Bone marrow aspirate smear; brightfield, 40× oil-immersion objective.
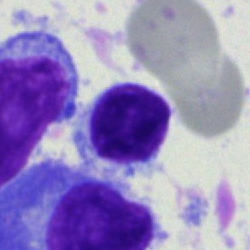Showing a lymphocyte.